Bone marrow aspirate smear
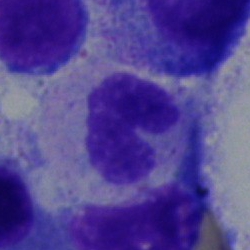
Cell at the center identified as a band neutrophil.